Bone marrow aspirate smear: 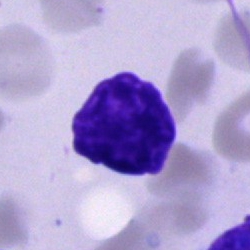

Q: What is shown here?
A: It is an artefact.